Bone marrow aspirate smear.
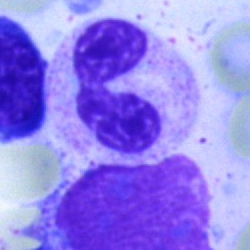

Impression → neutrophil (segmented).